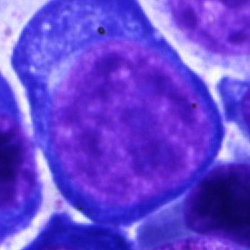 Q: What type of cell is this?
A: This is a proerythroblast.